Bone marrow aspirate smear:
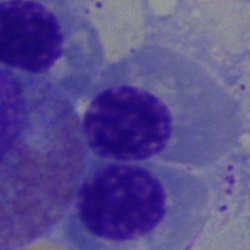This is a normoblast.